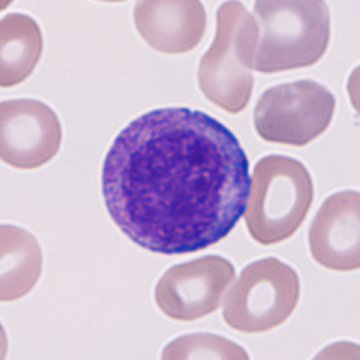
Cell: immature granulocyte (promyelocyte, myelocyte or metamyelocyte).